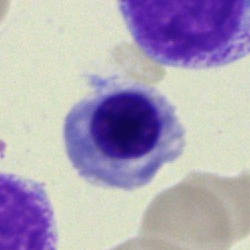 Single-cell crop from a bone marrow smear: nucleated red cell.